Bone marrow smear
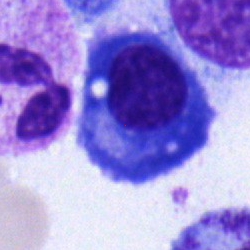This is a plasma cell.